Bone marrow aspirate smear:
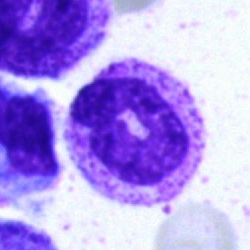
Polymorphonuclear neutrophil.